Bone marrow smear:
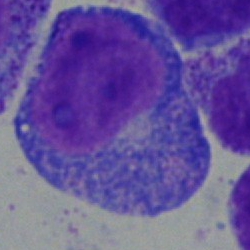 Cell — progranulocyte.